Brightfield, 40× oil-immersion objective · cropped around one cell · bone marrow aspirate smear.
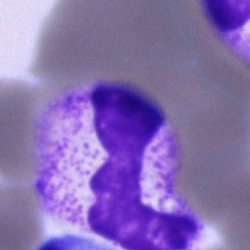Q: What is the morphological classification of this cell?
A: This is a band-form neutrophil.